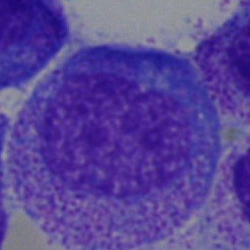The morphological class is progranulocyte.